Bone marrow aspirate smear; cropped around one cell; May-Grünwald-Giemsa/Pappenheim stain.
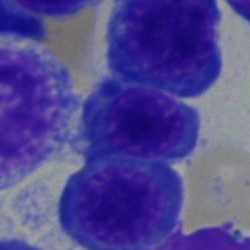
Nucleated red cell.